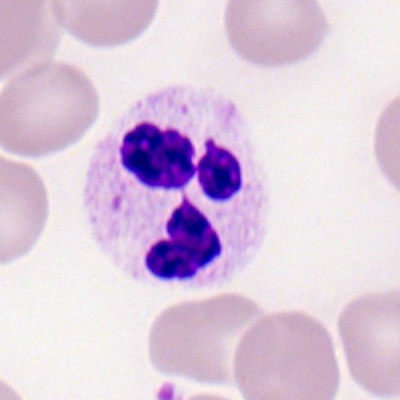
Q: Which cell type is shown here?
A: It is a segmented neutrophil.